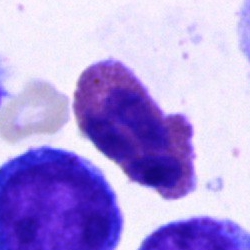

Specimen: bone marrow aspirate smear.
Cell: eosinophilic granulocyte.
Lineage: myeloid.